Field centered on one cell; bone marrow smear.
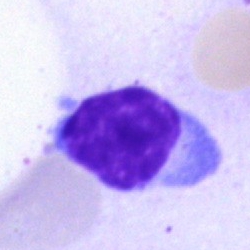 Specimen: bone marrow aspirate smear.
Cell: lymphocyte.